Bone marrow smear: 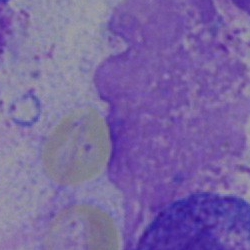

Q: What is shown here?
A: This is an artifact.